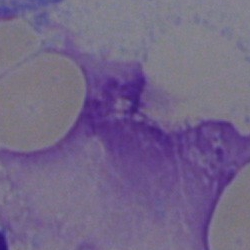Cell at the center identified as an artefact.